Bone marrow smear. May-Grünwald-Giemsa/Pappenheim stain
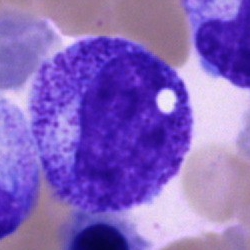 Classification: progranulocyte.